Bone marrow aspirate smear.
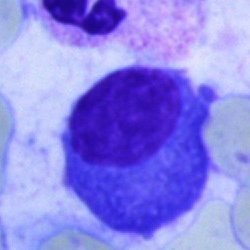
This is a plasma cell.